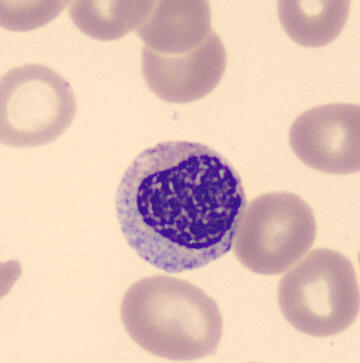
Acquisition: MGG stain · imaged on a CellaVision DM96 analyser · peripheral blood smear. The cell shown is a myelocyte.